Bone marrow smear; single-cell crop
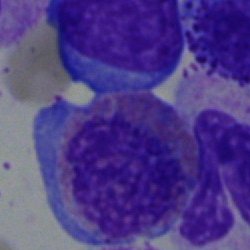Q: What is shown here?
A: An eosinophilic granulocyte.